Bone marrow smear; 250 by 250 pixels; 40× objective, oil immersion: 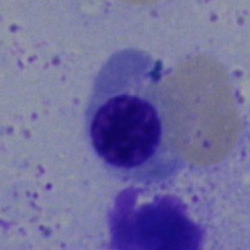 The classification is nucleated red blood cell.